Bone marrow aspirate smear
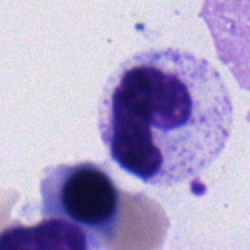
Impression → stab cell.